Bone marrow smear
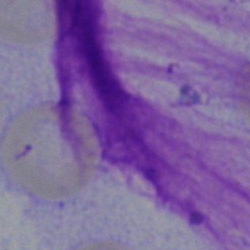
Specimen: bone marrow aspirate smear.
Classification: artefact.